Bone marrow aspirate smear. 250×250 px.
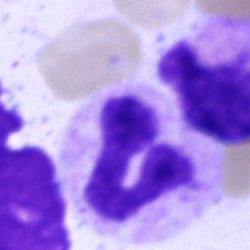
Specimen: bone marrow aspirate smear.
Morphological class: stab cell.
Lineage: myeloid.